Bone marrow aspirate smear. 40× objective, oil immersion:
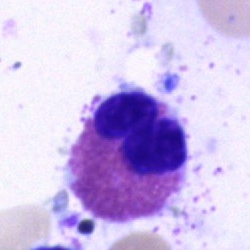

This is an eosinophilic granulocyte.